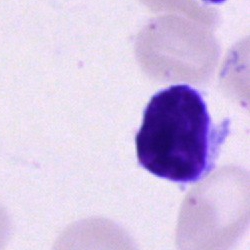
Morphological class: lymphocyte.